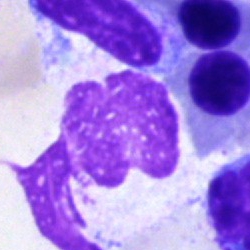Bone marrow smear showing an artifact.